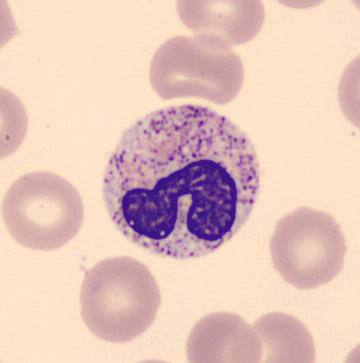

Identified as a band-form neutrophil.
360 by 363 pixels · peripheral blood smear.